Bone marrow smear:
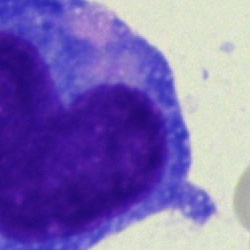

Morphology — pronormoblast.